Bone marrow aspirate smear. Cell of interest centered in the field
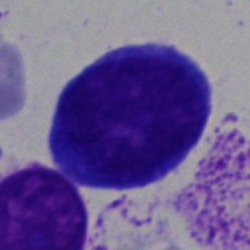Cell at the center identified as a promyelocyte.